Bone marrow aspirate smear.
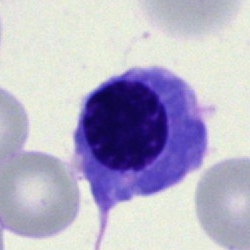{"cell_type": "nucleated red blood cell"}